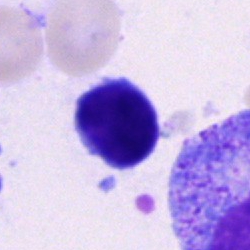 Specimen: bone marrow aspirate smear.
Classification: lymphocyte.
Lineage: lymphoid.